Cell of interest centered in the field. Bone marrow smear: 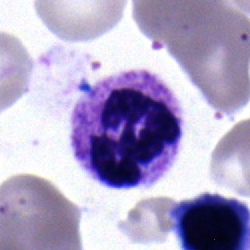 {"cell_type": "segmented neutrophil", "lineage": "myeloid"}